Brightfield microscopy, 40× oil immersion · May-Grünwald-Giemsa/Pappenheim stain · bone marrow smear:
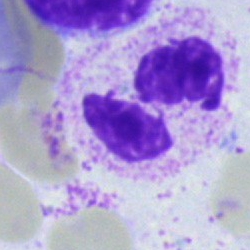 Cell: neutrophil (segmented).